Bone marrow aspirate smear. Single-cell crop
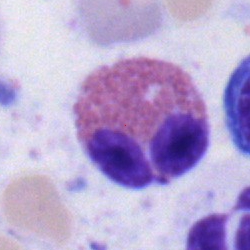 Impression — eosinophil.